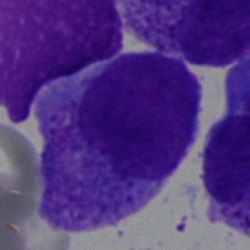
Single-cell crop from a bone marrow smear: blast cell.